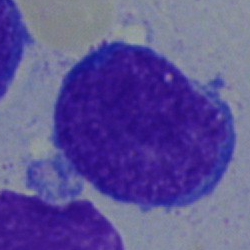 Single-cell crop from a bone marrow smear: blast.